Bone marrow smear; 250 by 250 pixels
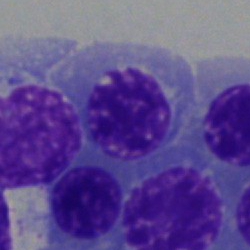

Showing a nucleated red cell.